Image size 250×250; May-Grünwald-Giemsa stain; bone marrow smear.
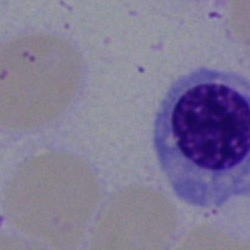Q: Which cell type is shown here?
A: An erythroblast.